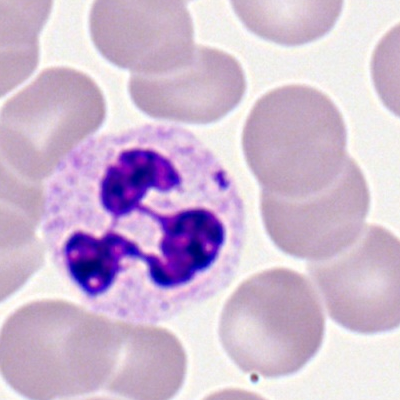
Specimen: peripheral blood smear.
Cell: polymorphonuclear neutrophil.
Lineage: myeloid.